Peripheral blood film · cropped around one cell:
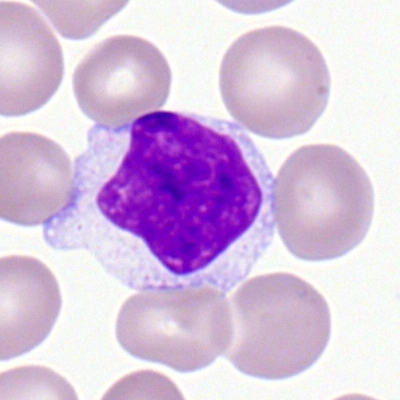

Q: What cell is this?
A: Lymphocyte.